Cell of interest centered in the field; 250 by 250 pixels; bone marrow aspirate smear.
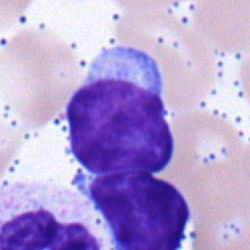

Impression → lymphocyte.